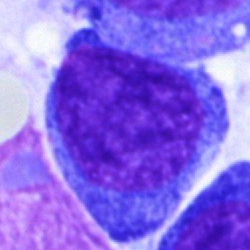
Q: What type of cell is this?
A: It is a blast cell.